Cropped around one cell · Pappenheim-stained · bone marrow smear:
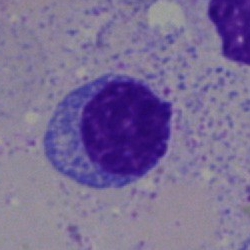

Impression → lymphocyte.